Brightfield, 40× oil-immersion objective · bone marrow aspirate smear
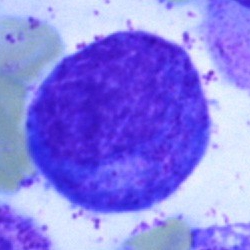

The cell is progranulocyte.